Bone marrow aspirate smear:
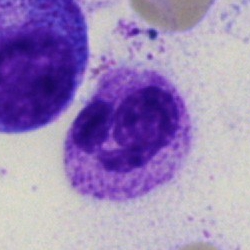 Q: What type of cell is this?
A: It is a polymorphonuclear neutrophil.